Bone marrow aspirate smear. May-Grünwald-Giemsa/Pappenheim stain: 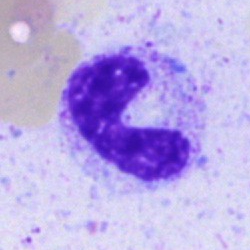Q: Identify the cell.
A: A neutrophil (band).